40× oil immersion · bone marrow smear — 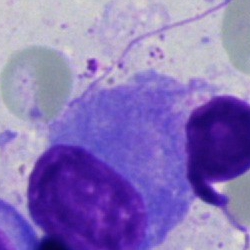Cell type — plasmacyte.